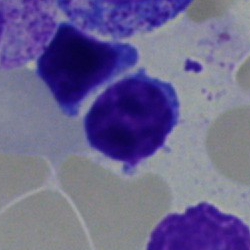 Q: Which cell type is shown here?
A: A lymphocyte.